Bone marrow smear:
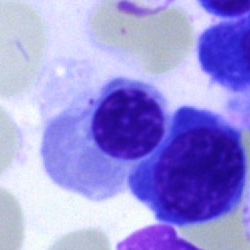

Morphological class = nucleated red cell.